Cell of interest centered in the field · 250 by 250 pixels · bone marrow smear:
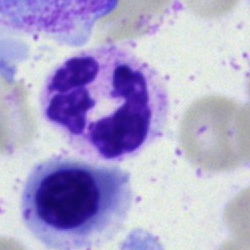 Neutrophil (segmented).